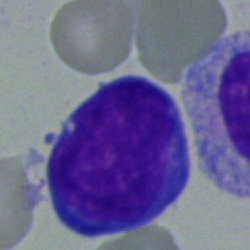
Morphology — pronormoblast.